Bone marrow aspirate smear: 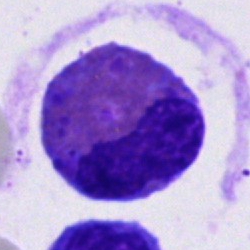The cell shown is an eosinophil.